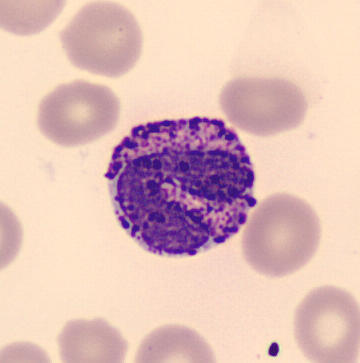 Q: Which cell type is shown here?
A: It is a basophil. Image: Peripheral blood smear.